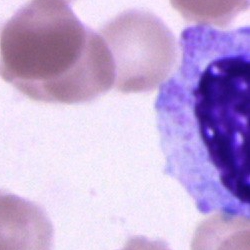

Single-cell crop from a bone marrow smear: unidentifiable cell.